Bone marrow smear; Pappenheim-stained:
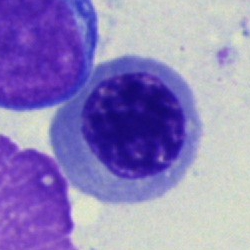

The cell shown is a normoblast.